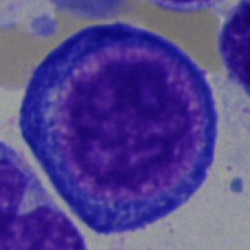Classification: pronormoblast.